Bone marrow smear.
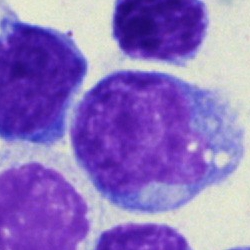 Showing a blast.